Bone marrow aspirate smear: 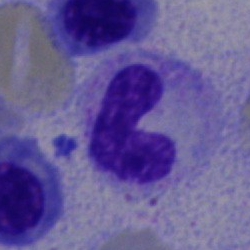Classification — neutrophil (band).